MGG-stained · 250 by 250 pixels · bone marrow aspirate smear — 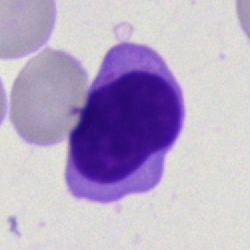 Q: What is shown here?
A: This is a lymphocyte.